Bone marrow smear:
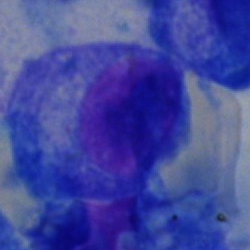Q: What is the morphological classification of this cell?
A: Plasmacyte.